Bone marrow aspirate smear.
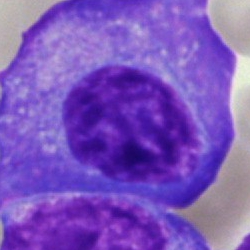

Cell at the center identified as a plasmacyte.